Cropped around one cell; peripheral blood smear:
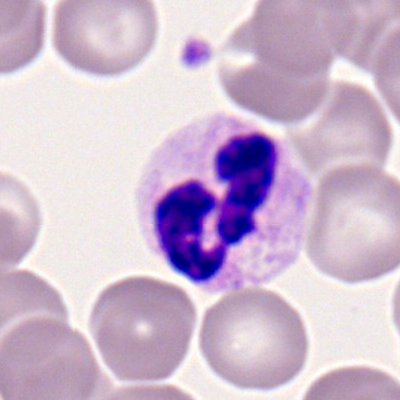
The cell shown is a neutrophil (segmented).